Bone marrow aspirate smear. 250 by 250 pixels.
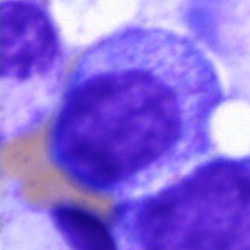Q: What type of cell is this?
A: Promyelocyte.